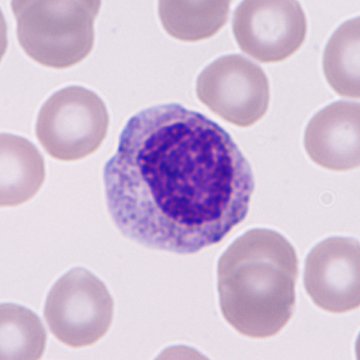
From a peripheral blood smear: an immature granulocyte.